Field centered on one cell; bone marrow aspirate smear
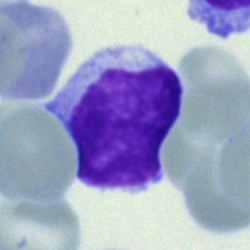

Cell = lymphocyte.